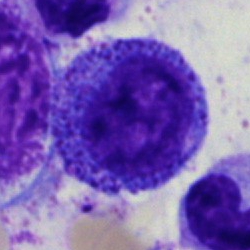
Cell type: promyelocyte.